May-Grünwald-Giemsa/Pappenheim stain · bone marrow smear — 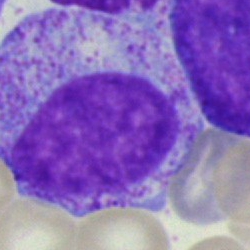Showing a promyelocyte.